Bone marrow smear — 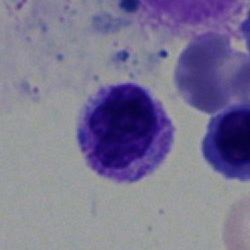
The cell shown is a myelocyte.